40× oil immersion · 250 by 250 pixels · bone marrow aspirate smear — 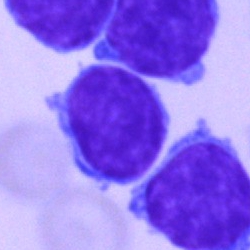
Q: Which cell type is shown here?
A: This is a lymphocyte.